Bone marrow aspirate smear — 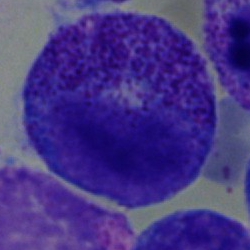

The cell type is progranulocyte.